Bone marrow aspirate smear; brightfield microscopy, 40× oil immersion:
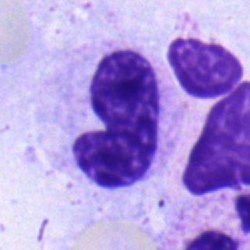
Neutrophil (band).